250×250 px. Bone marrow smear: 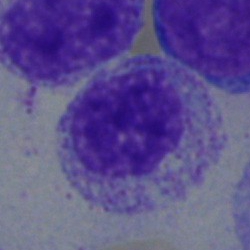
Morphology consistent with a myelocyte.